May-Grünwald-Giemsa/Pappenheim stain; bone marrow smear; 250 by 250 pixels.
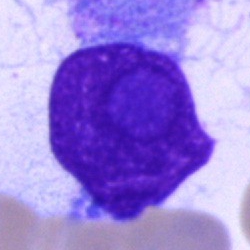

Plasma cell.